Peripheral blood film — 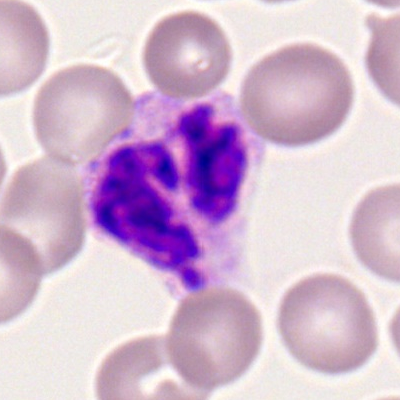

Basophilic granulocyte.